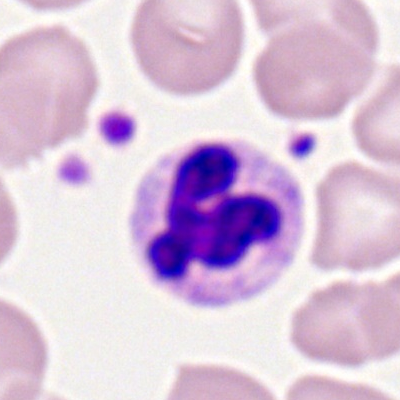{"cell_type": "segmented neutrophil"}